Bone marrow aspirate smear:
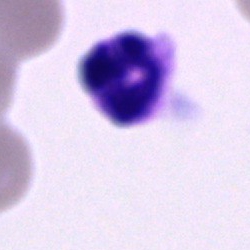
The cell is segmented neutrophil.